Bone marrow smear.
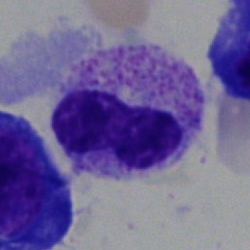
Showing a band neutrophil.